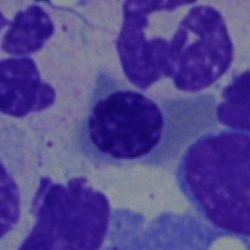
The morphological class is polymorphonuclear neutrophil.